Peripheral blood smear.
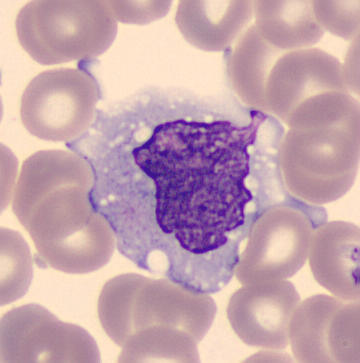

A monocyte.